Bone marrow smear; cell of interest centered in the field; brightfield, 40× oil-immersion objective.
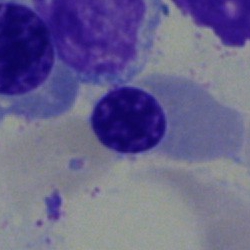 Classification: nucleated red cell.